Bone marrow aspirate smear — 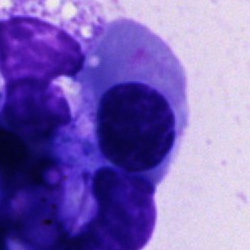Cell type = nucleated red cell.